Bone marrow smear: 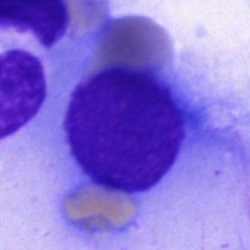

Cell type: artifact.